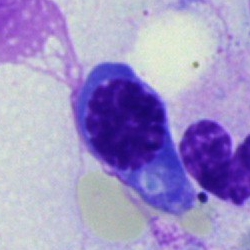
Showing a nucleated red cell.